Bone marrow aspirate smear; brightfield microscopy, 40× oil immersion — 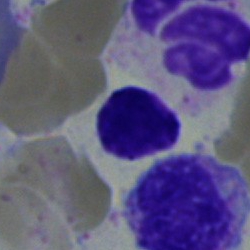 Cell type = lymphocyte.